Bone marrow smear
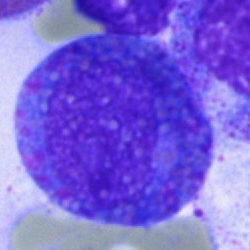

A progranulocyte.